Image size 250×250; bone marrow aspirate smear; cropped around one cell: 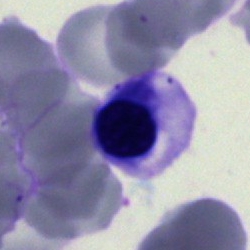Q: Which cell type is shown here?
A: A normoblast.